250×250; bone marrow smear; May-Grünwald-Giemsa/Pappenheim stain — 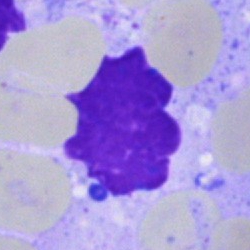

Cell = artefact.